Bone marrow smear; MGG-stained; field centered on one cell: 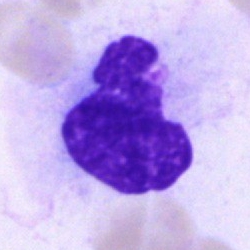This is an artefact.